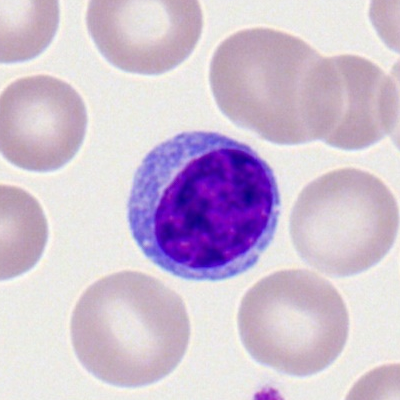 Morphological class = typical lymphocyte.